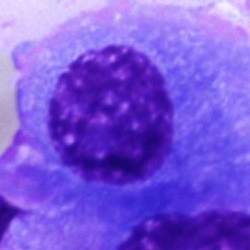Morphology — plasma cell.